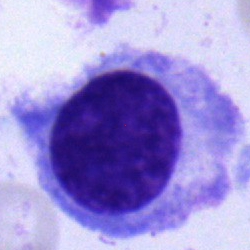
Q: Identify the cell.
A: A plasmacyte.